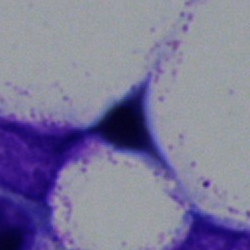
The cell shown is an artefact.